Bone marrow smear · single-cell crop: 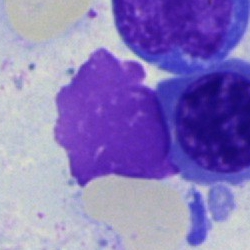 Q: What is shown here?
A: This is an artefact.